Brightfield microscopy, 40× oil immersion; bone marrow smear.
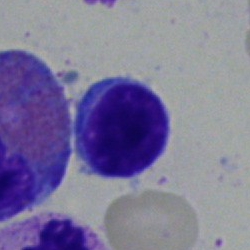 {"cell_type": "lymphocyte"}